Bone marrow aspirate smear:
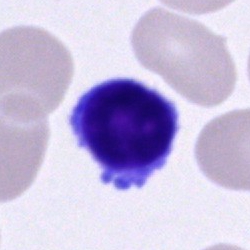
Impression — lymphocyte.